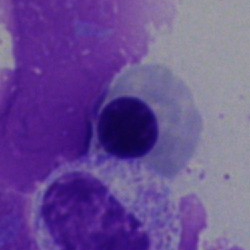Single-cell crop from a bone marrow smear: nucleated red blood cell.